Bone marrow aspirate smear — 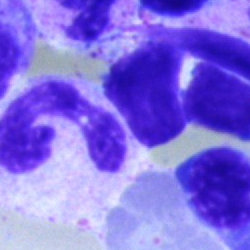

This is an artifact.